Bone marrow aspirate smear — 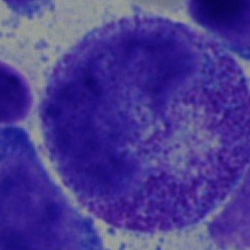
Impression — metamyelocyte.